360×363 px · peripheral blood film · CellaVision DM96: 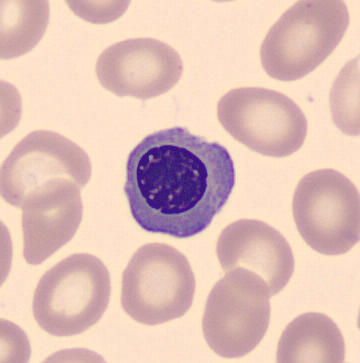
Impression — normoblast.